40× objective, oil immersion. Bone marrow aspirate smear:
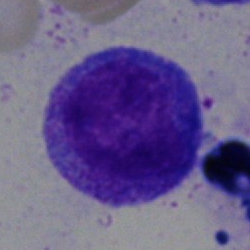Showing a progranulocyte.